Bone marrow aspirate smear: 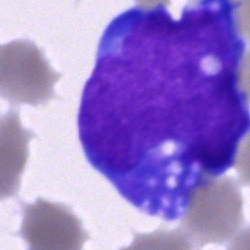

Specimen: bone marrow aspirate smear.
Cell type: blast cell.